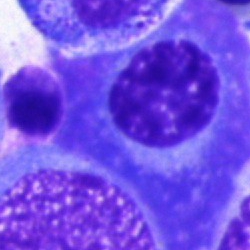 The classification is plasmacyte.